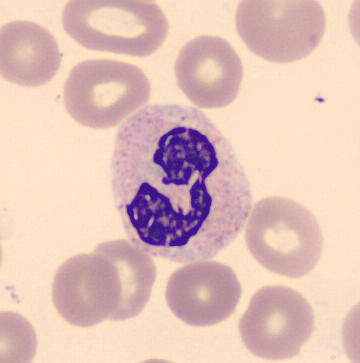 Peripheral blood film.

Cell at the center identified as a polymorphonuclear neutrophil.